Bone marrow smear.
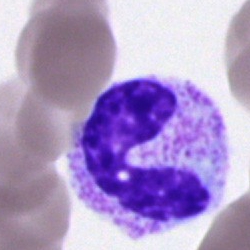
Cell at the center identified as a polymorphonuclear neutrophil.